250×250 px · bone marrow aspirate smear.
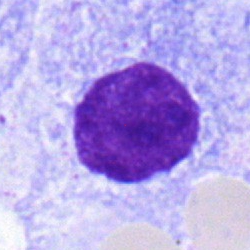

Q: What is the morphological classification of this cell?
A: Plasma cell.